Bone marrow smear: 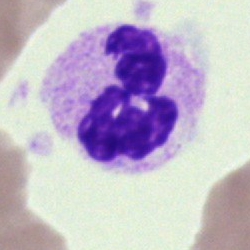

A neutrophil (segmented).